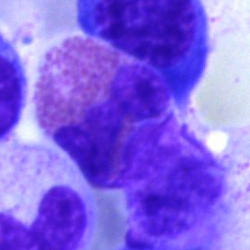Specimen: bone marrow smear.
Cell: eosinophilic granulocyte.